Single-cell crop · bone marrow aspirate smear.
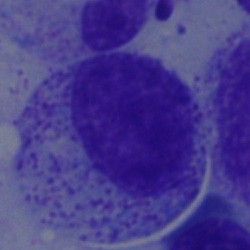
The cell is myelocyte.